Cropped around one cell. Bone marrow aspirate smear. Brightfield microscopy, 40× oil immersion
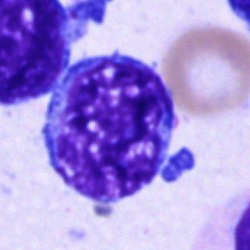
Cell: blast.